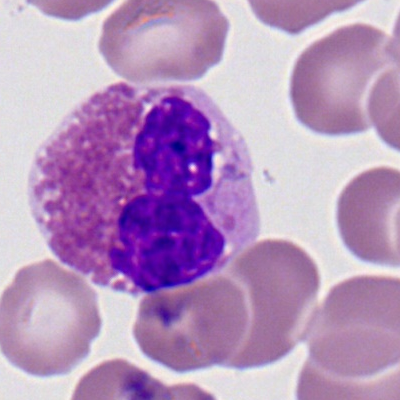This is an eosinophil.